Bone marrow aspirate smear:
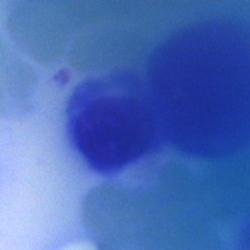

This is an artifact.